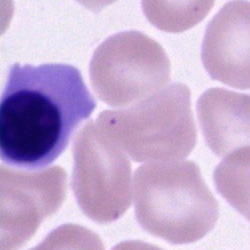Classification: nucleated red blood cell.